May-Grünwald-Giemsa/Pappenheim stain. Bone marrow aspirate smear: 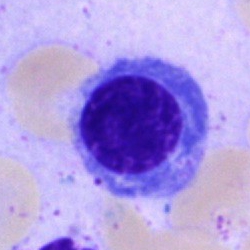
Morphology → normoblast.